Bone marrow aspirate smear.
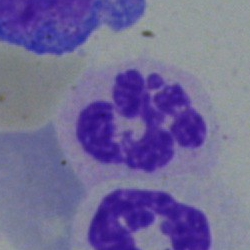

Impression — neutrophil (segmented).